Bone marrow aspirate smear: 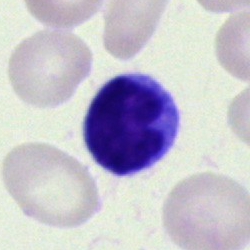

The cell shown is a lymphocyte.